Bone marrow aspirate smear.
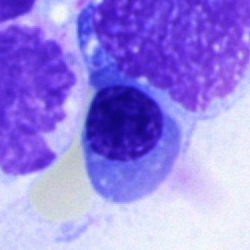
Cell: nucleated red blood cell.